Cropped around one cell · image size 250×250 · bone marrow smear: 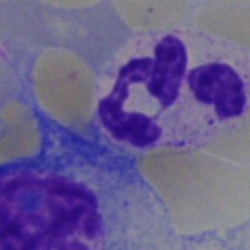

The cell type is neutrophil (segmented).